Bone marrow smear
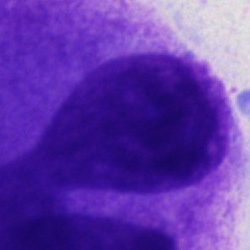

This is an artifact.